250×250 · bone marrow smear
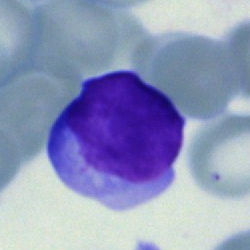 Morphology — lymphocyte.